Bone marrow smear:
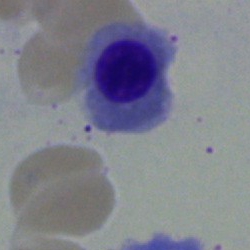
Morphological class: normoblast.